Peripheral blood film. Romanowsky stain: 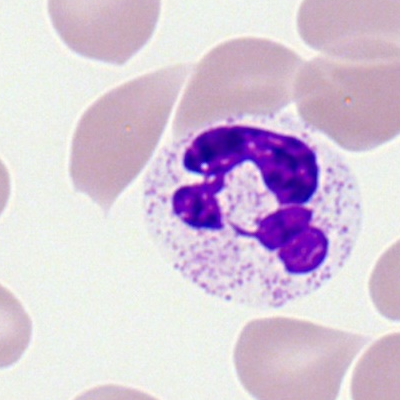

Cell at the center identified as a polymorphonuclear neutrophil.